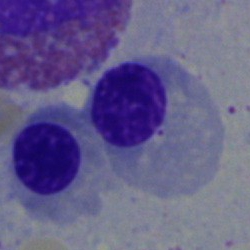 Cell type: erythroblast.